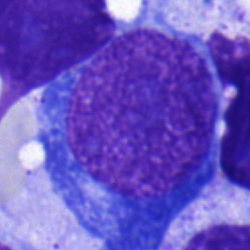

Q: Identify the cell.
A: This is a proerythroblast.